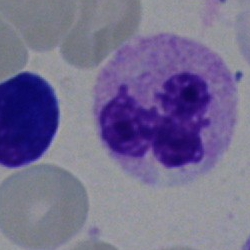 Cell type: segmented neutrophil.